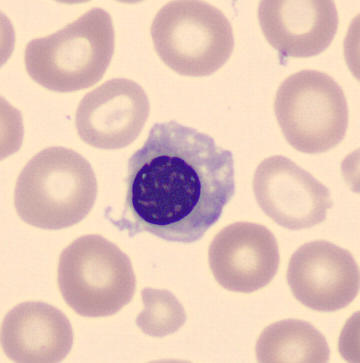

Specimen: peripheral blood smear.
Morphological class: nucleated red cell.
Lineage: erythroid. Preparation: CellaVision DM96 digital cell image · cell of interest centered in the field.